Bone marrow aspirate smear: 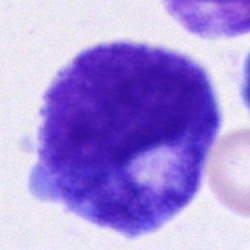 Cell at the center identified as a progranulocyte.